Bone marrow aspirate smear · field centered on one cell.
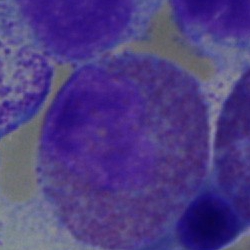
Cell — eosinophil.